Bone marrow smear
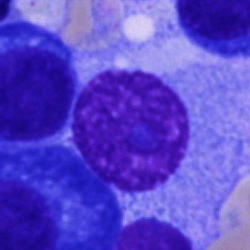 Q: What is the morphological classification of this cell?
A: Plasma cell.